Bone marrow aspirate smear — 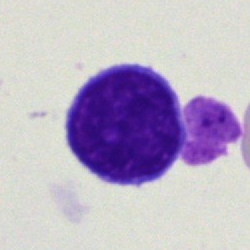
{"cell_type": "lymphocyte", "lineage": "lymphoid"}